Bone marrow smear
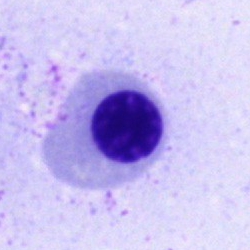 Showing a nucleated red blood cell.